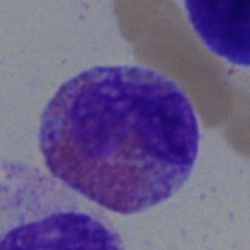

Impression — eosinophilic granulocyte.